250×250 · bone marrow aspirate smear
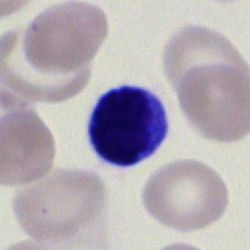Morphology — lymphocyte.